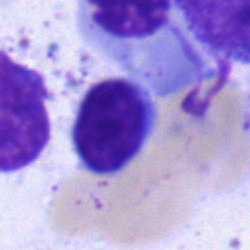 A lymphocyte.